Bone marrow aspirate smear.
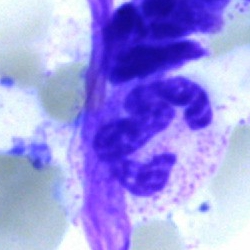 The classification is polymorphonuclear neutrophil.